Peripheral blood film: 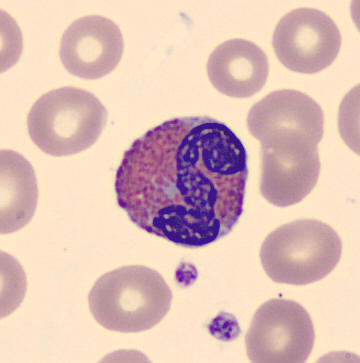
Specimen: peripheral blood smear.
Cell: eosinophilic granulocyte.